Peripheral blood smear:
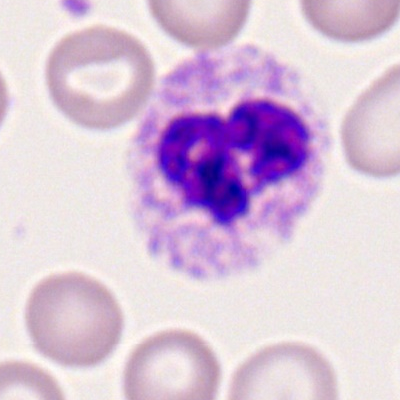Classification: polymorphonuclear neutrophil.